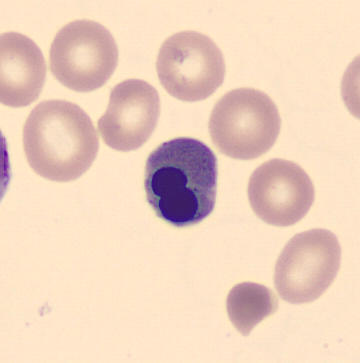

Peripheral blood smear. May-Grünwald-Giemsa-stained. Morphology — nucleated red blood cell.